Peripheral blood film · 100× oil immersion, 14.14 px/µm — 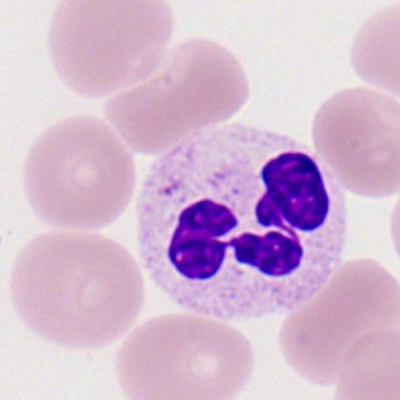 Morphology consistent with a segmented neutrophil.